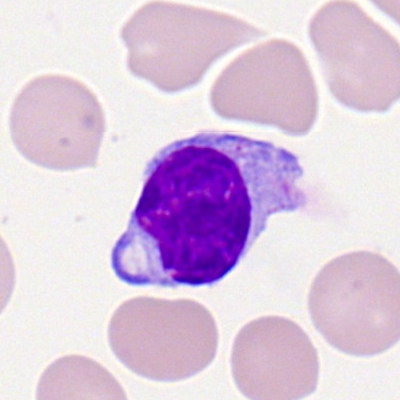 Cell at the center identified as a lymphocyte.